Bone marrow smear.
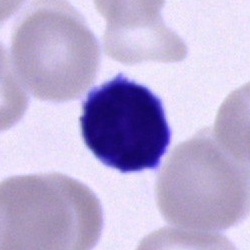Cell type: lymphocyte.